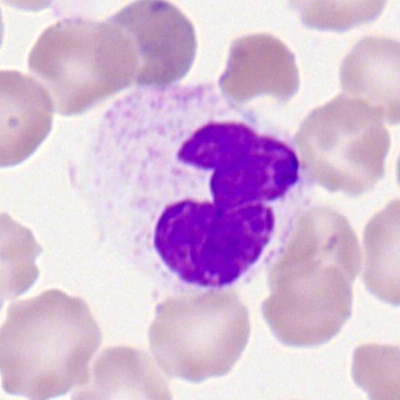Peripheral blood smear showing a neutrophil (segmented).